Bone marrow aspirate smear.
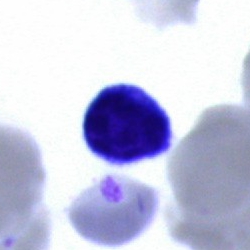{"cell_type": "artefact"}